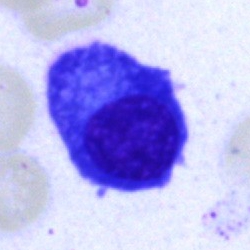 Q: What is the morphological classification of this cell?
A: This is a plasma cell.